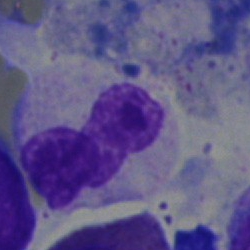

Band-form neutrophil.